Field centered on one cell · bone marrow smear: 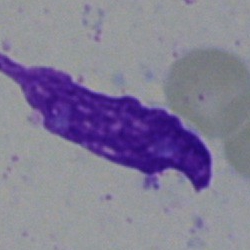Q: What is shown here?
A: It is an artifact.